Peripheral blood smear
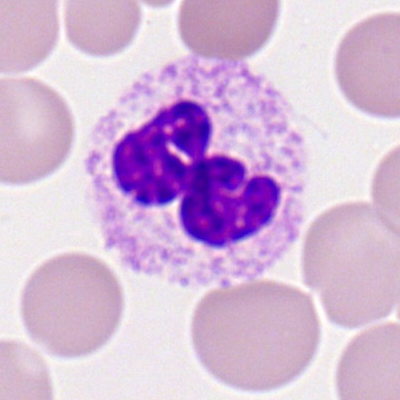 Morphological class = segmented neutrophil.